May-Grünwald-Giemsa/Pappenheim stain. Bone marrow aspirate smear
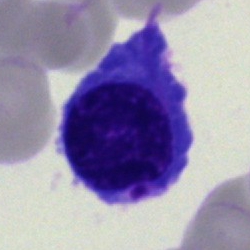Specimen: bone marrow smear.
Cell: normoblast.